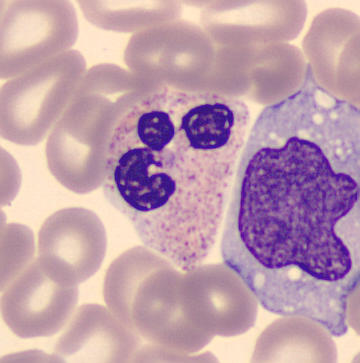
Q: Identify the cell.
A: It is a neutrophil (segmented).
Peripheral blood film.